Bone marrow smear: 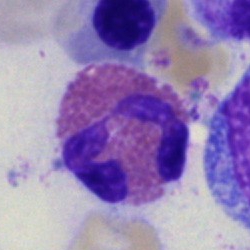Specimen: bone marrow aspirate smear.
Classification: eosinophilic granulocyte.
Lineage: myeloid.